Bone marrow aspirate smear · image size 250×250:
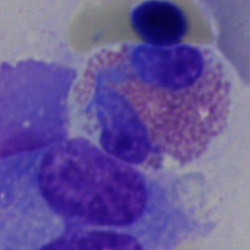 Q: What cell is this?
A: Eosinophil.